Bone marrow aspirate smear. 40× objective, oil immersion: 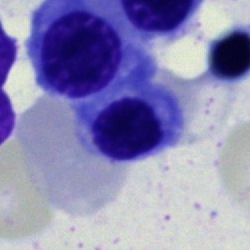The cell is erythroblast.